Bone marrow smear:
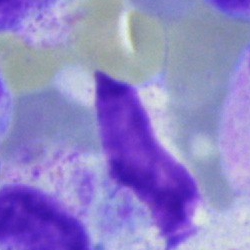
Cell — artefact.